Bone marrow aspirate smear.
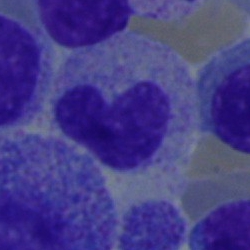
A stab cell.